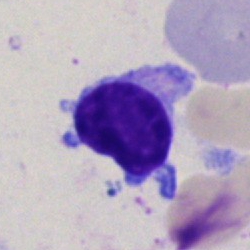

The cell type is lymphocyte.